Peripheral blood smear:
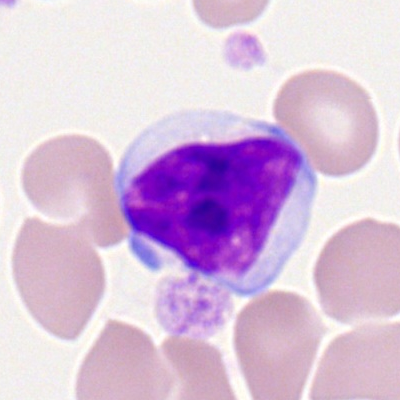 The morphological class is lymphocyte.